40× objective, oil immersion; bone marrow aspirate smear — 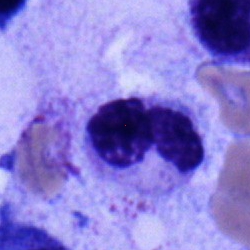

Morphological class — segmented neutrophil.